Pappenheim-stained. Cell of interest centered in the field. Bone marrow aspirate smear.
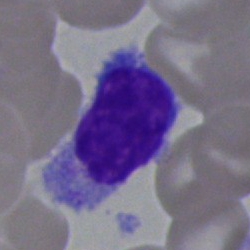

Lymphocyte.